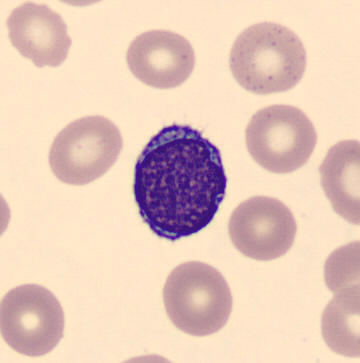
Preparation: Field centered on one cell · peripheral blood smear. Q: What is shown here?
A: It is a lymphocyte.